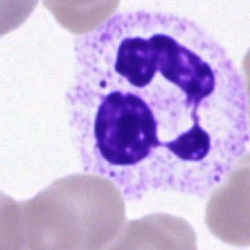Specimen: bone marrow aspirate smear.
Cell: segmented neutrophil.